Bone marrow smear — 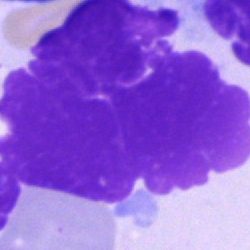 Morphology → artefact.